250×250 px. 40× oil immersion. Bone marrow smear — 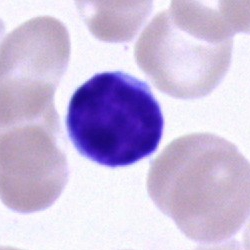

Cell — lymphocyte.